Cell of interest centered in the field. Bone marrow aspirate smear:
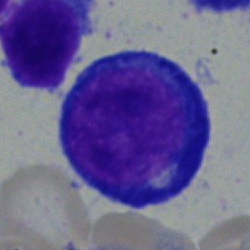
Pronormoblast.